Bone marrow smear — 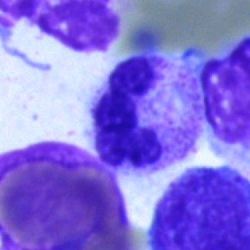

A polymorphonuclear neutrophil.